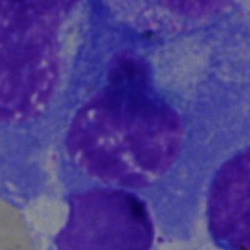 Q: What is shown here?
A: This is a plasmacyte.